Bone marrow smear:
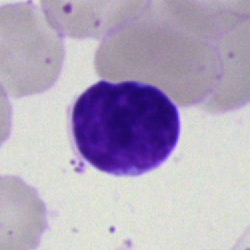Impression — lymphocyte.